Bone marrow aspirate smear — 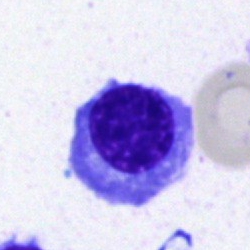

Classification = nucleated red cell.